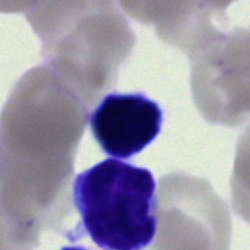 Specimen: bone marrow smear.
Cell type: lymphocyte.
Lineage: lymphoid.